Bone marrow aspirate smear
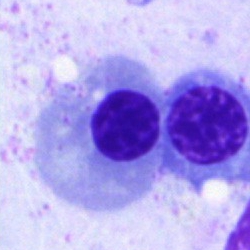 Erythroblast.